Bone marrow aspirate smear:
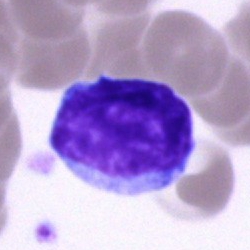Q: What cell is this?
A: This is a lymphocyte.